Bone marrow smear; 40× objective, oil immersion: 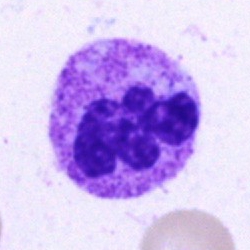
Specimen: bone marrow aspirate smear.
Morphological class: polymorphonuclear neutrophil.
Lineage: myeloid.